Bone marrow smear
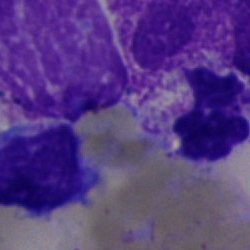 This is an artifact.